Bone marrow smear: 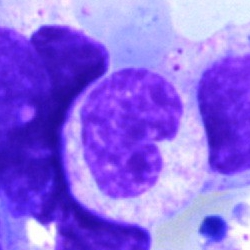

{"cell_type": "band-form neutrophil", "lineage": "myeloid"}